Bone marrow aspirate smear: 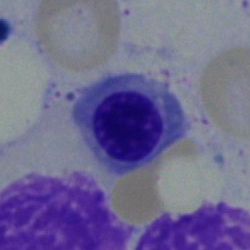Impression — nucleated red blood cell.